Bone marrow aspirate smear.
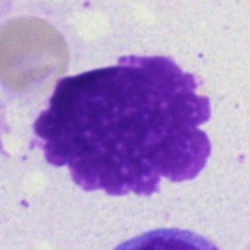 Cell = artefact.